Bone marrow aspirate smear:
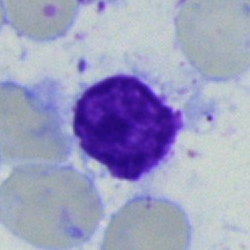Showing a lymphocyte.